Bone marrow aspirate smear.
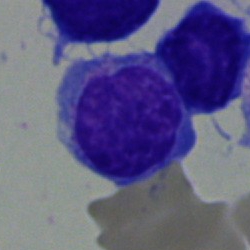 Specimen: bone marrow aspirate smear.
Morphological class: monocyte.